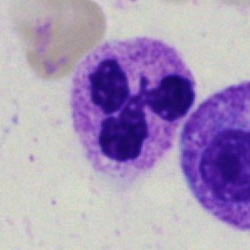
Cell type — polymorphonuclear neutrophil.